Bone marrow aspirate smear. Brightfield microscopy, 40× oil immersion.
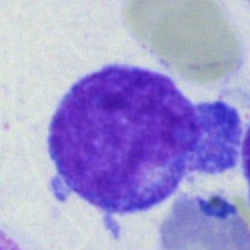

{"cell_type": "blast cell"}